Bone marrow smear: 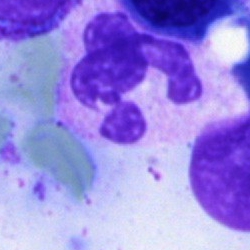
Classification: neutrophil (segmented).